Bone marrow aspirate smear; 250×250; Pappenheim-stained: 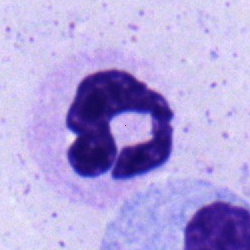
Neutrophil (segmented).